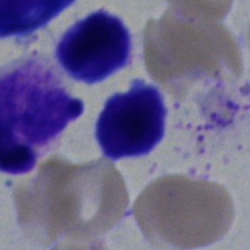Specimen: bone marrow smear.
Cell: lymphocyte.